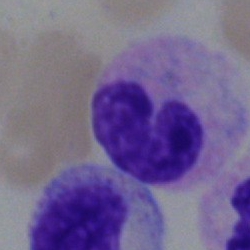

Q: What is shown here?
A: A band-form neutrophil.